Cropped around one cell. Bone marrow aspirate smear:
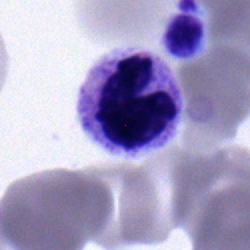
Morphology consistent with a neutrophil (band).